Bone marrow smear. Brightfield microscopy, 40× oil immersion — 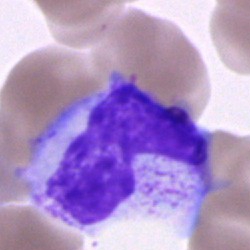 Morphology consistent with an unidentifiable cell.